Pappenheim-stained; bone marrow aspirate smear
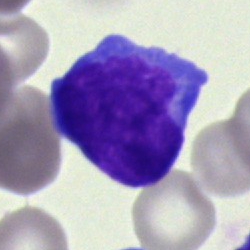
Cell: blast.